Pappenheim-stained · bone marrow smear.
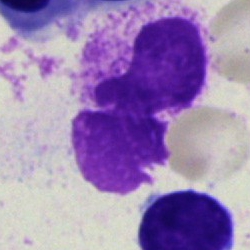This is an artifact.